250 by 250 pixels; bone marrow smear; cropped around one cell:
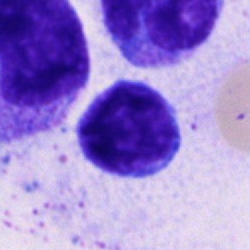 Showing a lymphocyte.